Bone marrow aspirate smear. Single-cell crop. Brightfield, 40× oil-immersion objective: 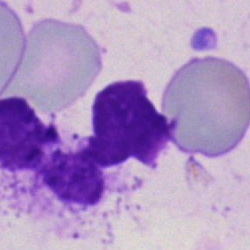

This is an artifact.